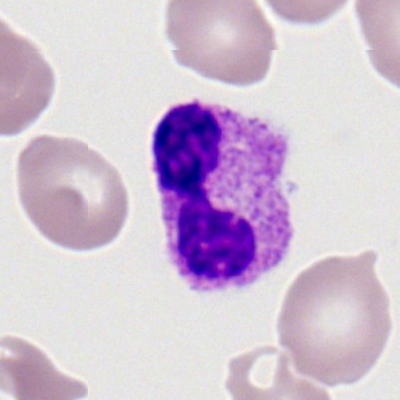This is a polymorphonuclear neutrophil.